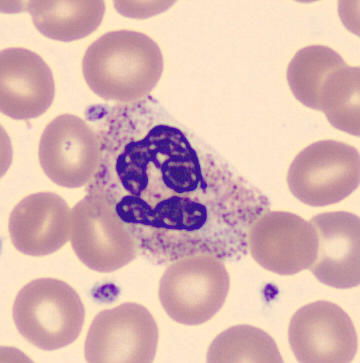
Peripheral blood film · 360×363 · imaged on a CellaVision DM96 analyser.
Morphology — segmented neutrophil.